250×250. Bone marrow smear — 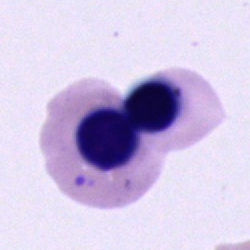

Specimen: bone marrow smear.
Cell: unidentifiable cell.